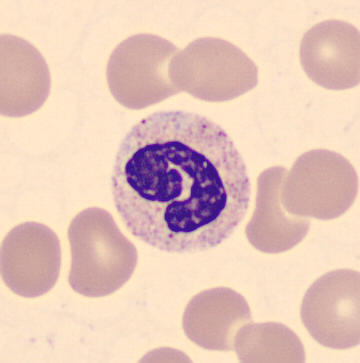

Morphological class — neutrophil (band).
Peripheral blood smear.